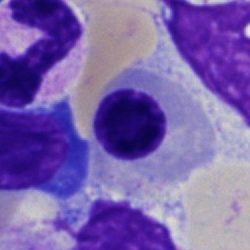

Morphological class: nucleated red cell.